Peripheral blood film — 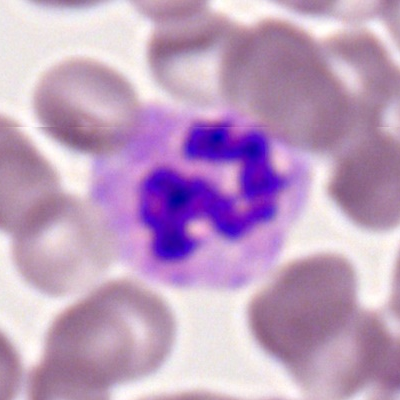 The morphological class is neutrophil (segmented).